40× oil immersion. Bone marrow aspirate smear:
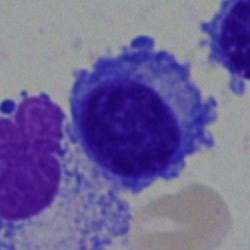Classification: plasmacyte.